May-Grünwald-Giemsa/Pappenheim stain · bone marrow aspirate smear: 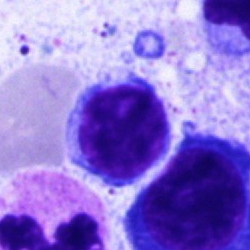 Q: Identify the cell.
A: Lymphocyte.